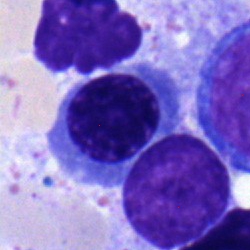
Showing a nucleated red cell.